Bone marrow smear · 250×250 px.
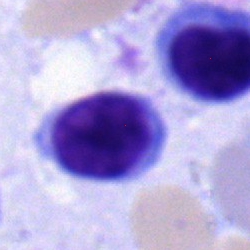

A lymphocyte.